Bone marrow smear: 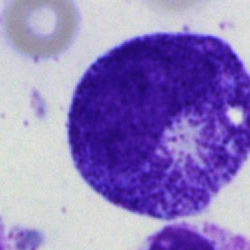 Cell: progranulocyte.